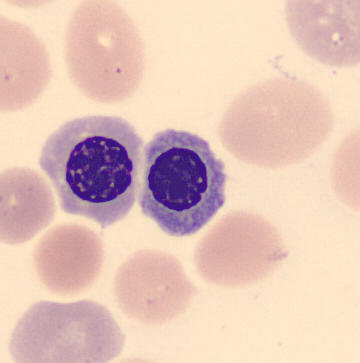 Morphology consistent with a nucleated red cell.

Acquisition: 360×363 px · peripheral blood film.